Bone marrow aspirate smear: 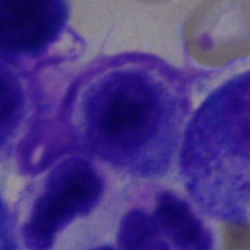 Morphological class — normoblast.